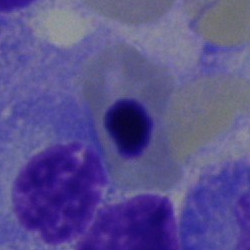 Specimen: bone marrow smear.
Morphological class: nucleated red blood cell.
Lineage: erythroid.